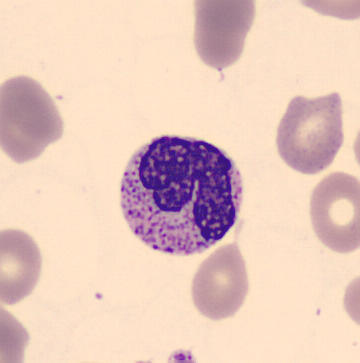
A metamyelocyte. Preparation: Peripheral blood smear.